Bone marrow smear. Cropped around one cell
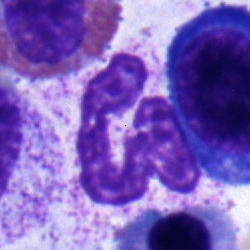

Showing a segmented neutrophil.